Cell of interest centered in the field · bone marrow aspirate smear · image size 250×250: 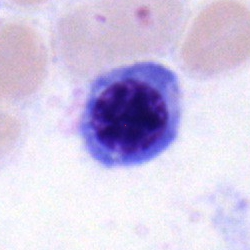

Morphology consistent with a nucleated red blood cell.